Bone marrow smear · 40× objective, oil immersion:
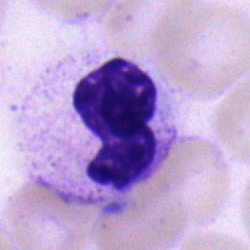Showing a polymorphonuclear neutrophil.